Brightfield microscopy, 40× oil immersion; bone marrow smear: 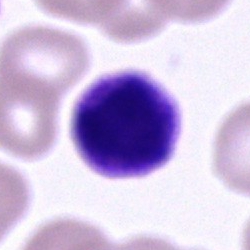 Specimen: bone marrow smear.
Cell: unidentifiable cell.